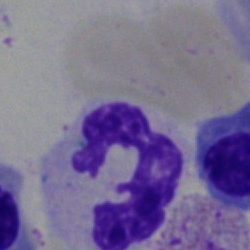 Bone marrow aspirate smear, cell at the center — segmented neutrophil.